250×250 px; brightfield, 40× oil-immersion objective; bone marrow aspirate smear — 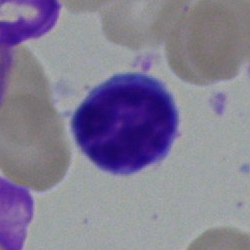
Q: What is the morphological classification of this cell?
A: This is a lymphocyte.